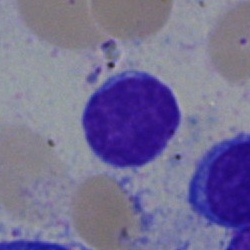Classification — lymphocyte.